Bone marrow smear · cropped around one cell · May-Grünwald-Giemsa stain:
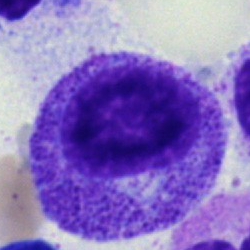Showing a myelocyte.